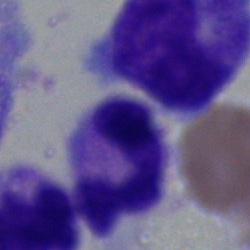 The cell shown is a neutrophil (segmented).